Bone marrow aspirate smear
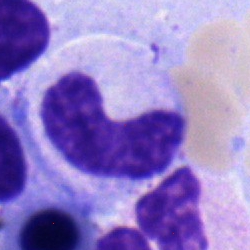Specimen: bone marrow aspirate smear.
Cell type: stab cell.